Cropped around one cell; bone marrow smear:
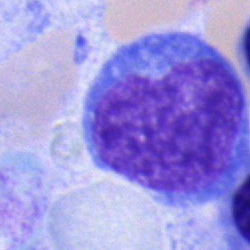
Cell type — blast cell.